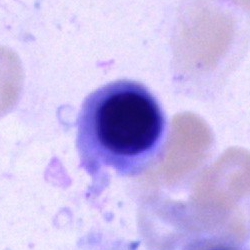 Morphology — nucleated red cell.